Bone marrow smear — 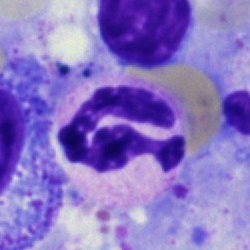The cell shown is a neutrophil (segmented).